Bone marrow aspirate smear.
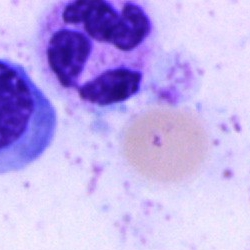

Cell at the center identified as a segmented neutrophil.